Bone marrow smear:
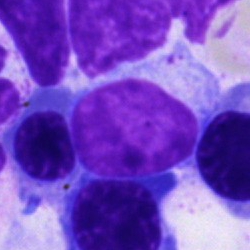The cell shown is a lymphocyte.